Brightfield microscopy, 40× oil immersion; bone marrow smear — 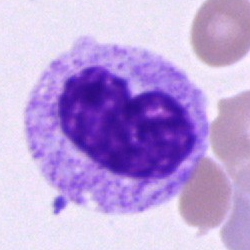 Q: What is the morphological classification of this cell?
A: It is a band-form neutrophil.